May-Grünwald-Giemsa/Pappenheim stain · bone marrow aspirate smear — 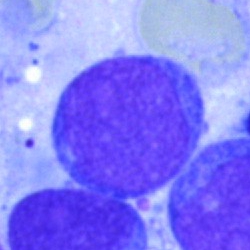Morphology consistent with a blast cell.